Bone marrow aspirate smear: 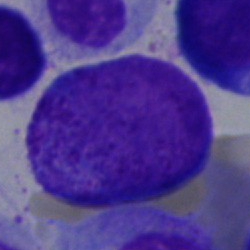 Progranulocyte.